Bone marrow aspirate smear · Pappenheim-stained — 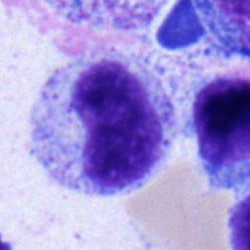

Q: What type of cell is this?
A: Metamyelocyte.